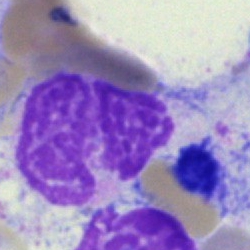

Bone marrow aspirate smear, cell at the center — artifact.